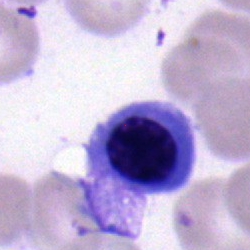Bone marrow smear showing an erythroblast.